Bone marrow aspirate smear.
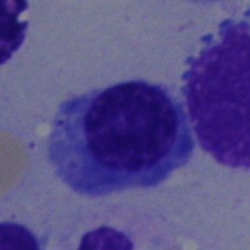{"cell_type": "nucleated red cell"}